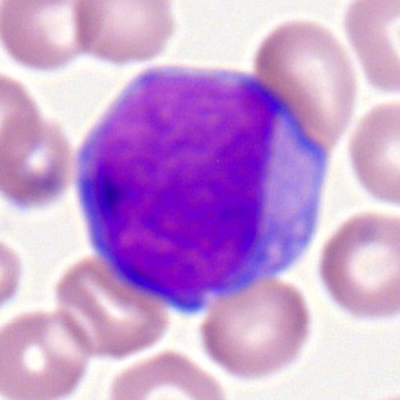 Morphological class — myeloid blast.